Bone marrow aspirate smear
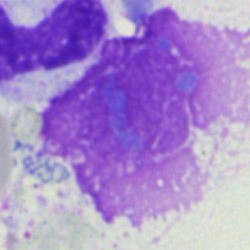
Specimen: bone marrow aspirate smear.
Morphological class: artifact.